Bone marrow smear:
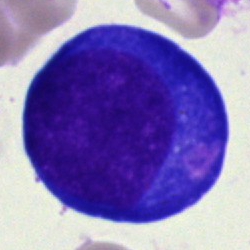
Morphology consistent with a normoblast.